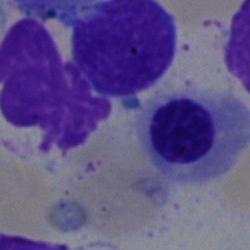 The cell is normoblast.